Bone marrow aspirate smear
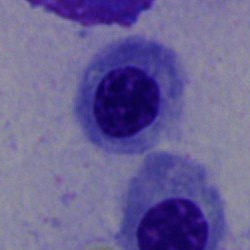

Q: Identify the cell.
A: This is a nucleated red cell.